MGG-stained; bone marrow aspirate smear; cropped around one cell
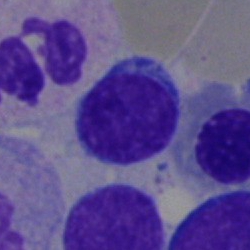 Q: What is shown here?
A: Lymphocyte.